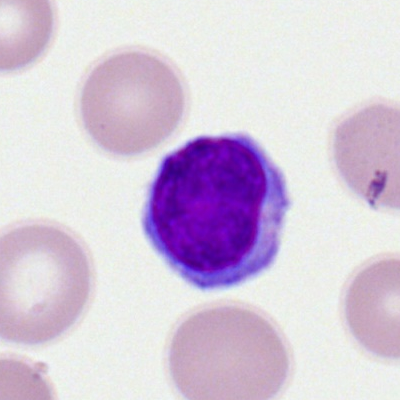
Classification — lymphocyte.